Bone marrow aspirate smear:
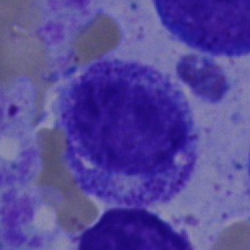
Myelocyte.